Cell of interest centered in the field · bone marrow smear
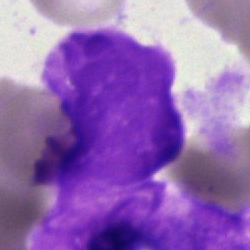 Cell type = artefact.